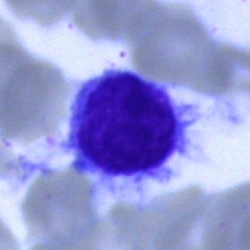
Classification — hairy cell.